Bone marrow aspirate smear
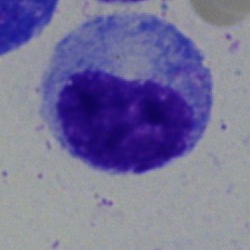 Specimen: bone marrow aspirate smear.
Morphological class: myelocyte.
Lineage: myeloid.